Bone marrow aspirate smear. Brightfield microscopy, 40× oil immersion.
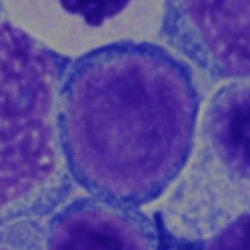 Q: What is the morphological classification of this cell?
A: It is a proerythroblast.